Bone marrow aspirate smear; cell of interest centered in the field; 40× oil immersion: 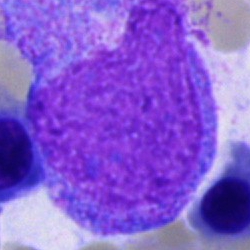
Q: What is the morphological classification of this cell?
A: Promyelocyte.